Bone marrow smear · image size 250×250 — 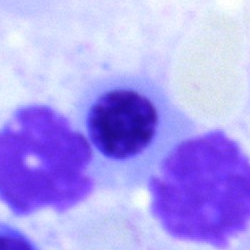Cell type — normoblast.